Peripheral blood smear.
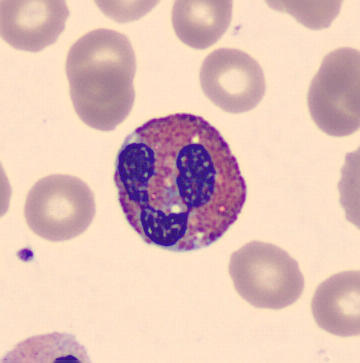Morphological class: eosinophil.